Cell of interest centered in the field · bone marrow smear.
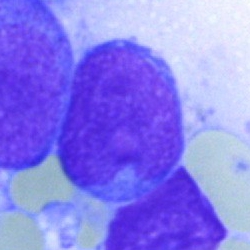 Morphological class — blast cell.